Single-cell crop · bone marrow aspirate smear: 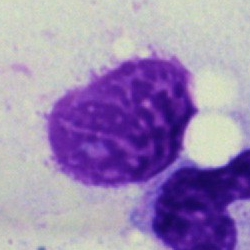The cell shown is an artefact.